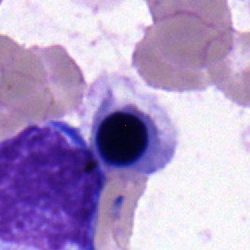
Classification: normoblast.